Bone marrow aspirate smear
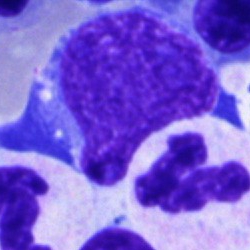 Impression → segmented neutrophil.